May-Grünwald-Giemsa stain. Bone marrow smear:
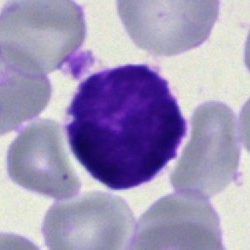

The cell shown is an artefact.